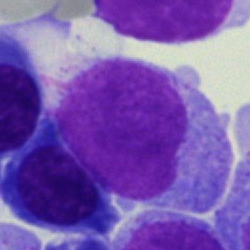 Q: What cell is this?
A: A blast.